May-Grünwald-Giemsa stain; bone marrow smear.
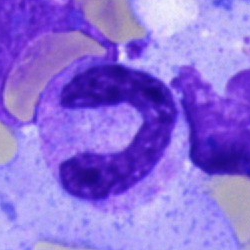Q: What type of cell is this?
A: A band neutrophil.